40× oil immersion. Bone marrow aspirate smear — 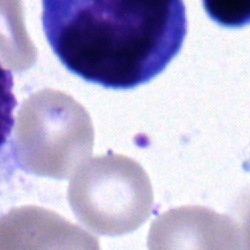

Q: What cell is this?
A: Monocyte.